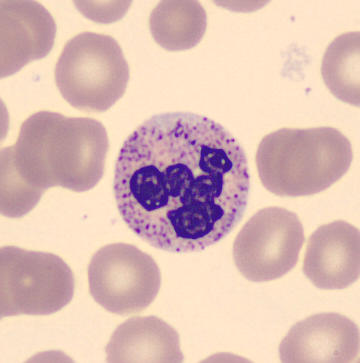Cell = polymorphonuclear neutrophil.